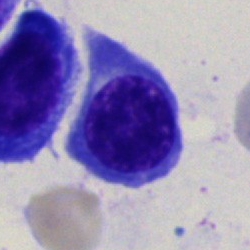
The classification is nucleated red cell.